Image size 250×250; May-Grünwald-Giemsa stain; bone marrow smear:
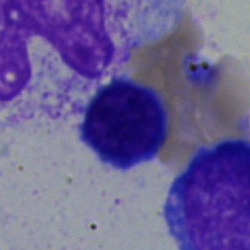
Cell: lymphocyte.